Bone marrow aspirate smear; cropped around one cell.
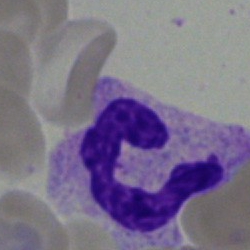Q: Which cell type is shown here?
A: This is a segmented neutrophil.